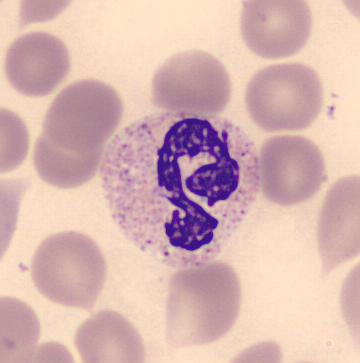

A segmented neutrophil. Acquisition: MGG stain · peripheral blood smear.